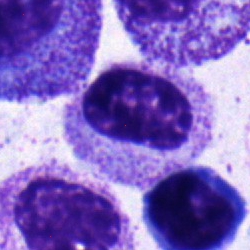The cell shown is a metamyelocyte.